Peripheral blood film.
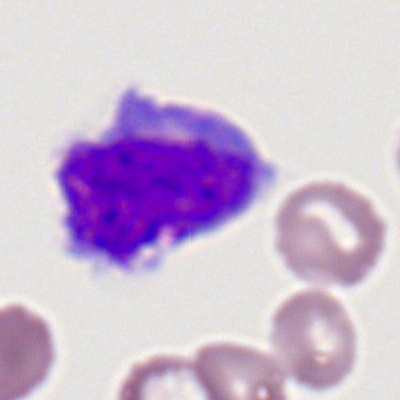

Morphology → monocyte.